Bone marrow smear. 250 by 250 pixels
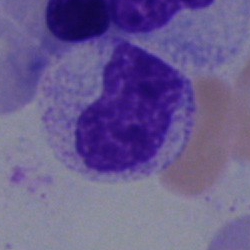
A metamyelocyte.